Peripheral blood film. 400 by 400 pixels.
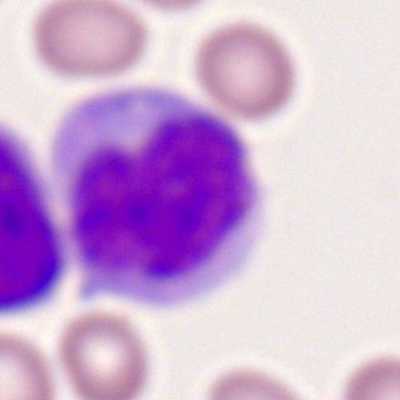 A monocyte.